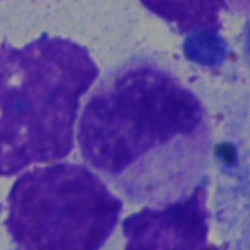The morphological class is band-form neutrophil.